Bone marrow aspirate smear: 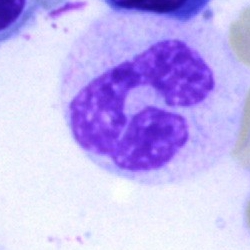 Cell type = segmented neutrophil.